400 by 400 pixels; peripheral blood smear:
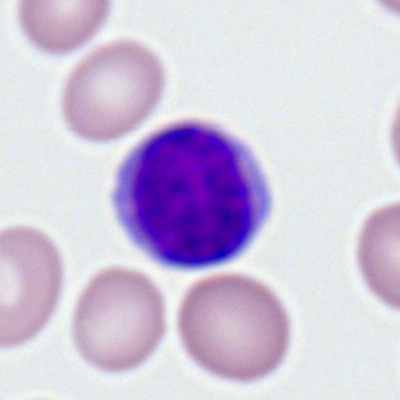

{"cell_type": "lymphocyte"}